Pappenheim-stained. 40× oil immersion. Bone marrow smear.
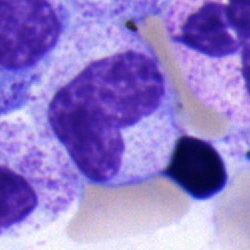A metamyelocyte.